Bone marrow smear; May-Grünwald-Giemsa/Pappenheim stain; single-cell crop: 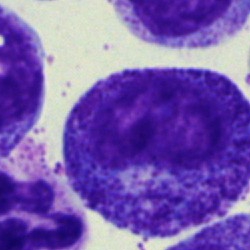

The cell shown is a promyelocyte.